Bone marrow smear. MGG-stained: 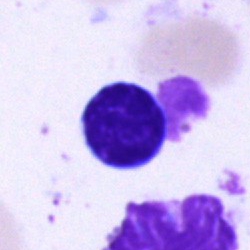 Impression → lymphocyte.